Pappenheim-stained; bone marrow smear: 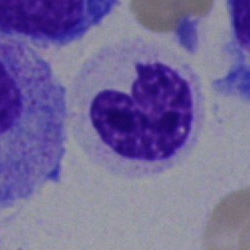 Specimen: bone marrow aspirate smear.
Classification: band-form neutrophil.
Lineage: myeloid.